Field centered on one cell · bone marrow smear:
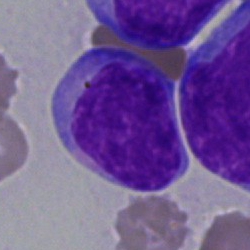Specimen: bone marrow smear.
Cell type: blast cell.